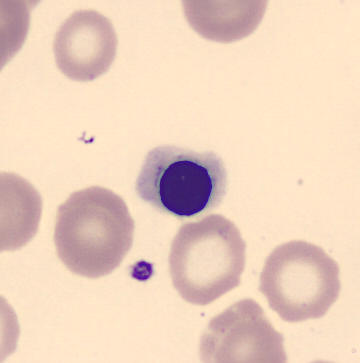 Q: Identify the cell.
A: It is an erythroblast.
Preparation: May Grünwald-Giemsa stain · peripheral blood film.